Bone marrow smear
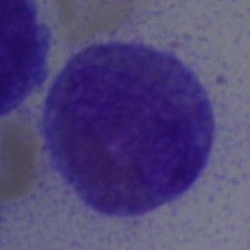

{"cell_type": "eosinophil", "lineage": "myeloid"}